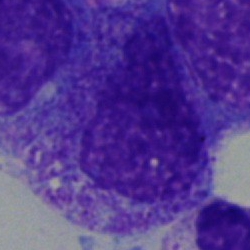 Morphological class = promyelocyte.